250 by 250 pixels. Bone marrow aspirate smear
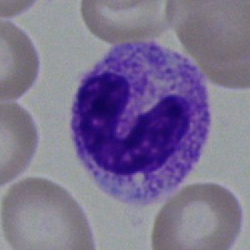

Cell at the center identified as a segmented neutrophil.